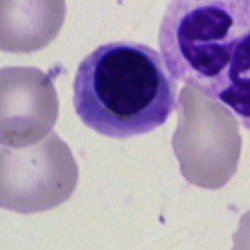
Q: Which cell type is shown here?
A: It is an erythroblast.